Cropped around one cell. Brightfield microscopy, 40× oil immersion. Bone marrow aspirate smear:
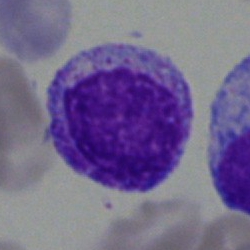

Morphology consistent with a myelocyte.